Bone marrow aspirate smear.
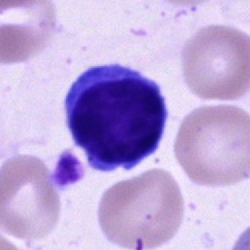
Specimen: bone marrow aspirate smear.
Cell type: lymphocyte.